Bone marrow aspirate smear
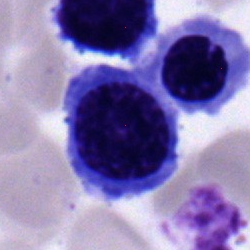 Cell: normoblast.